Bone marrow smear:
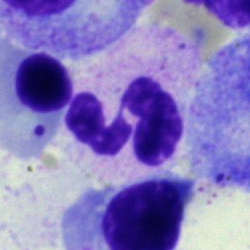

Impression → polymorphonuclear neutrophil.